Bone marrow aspirate smear; cell of interest centered in the field; May-Grünwald-Giemsa stain:
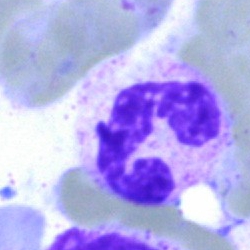Classification — polymorphonuclear neutrophil.